Bone marrow aspirate smear; field centered on one cell.
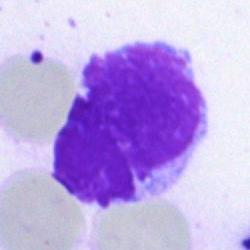

Morphological class — artifact.